Bone marrow smear
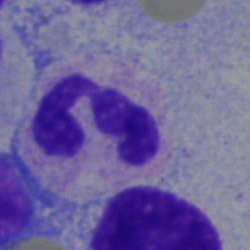

Cell — segmented neutrophil.